Brightfield, 40× oil-immersion objective. Bone marrow aspirate smear: 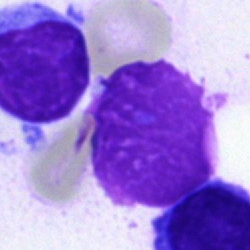
Showing an artifact.